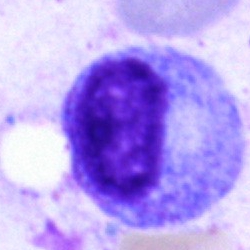The cell type is promyelocyte.